Bone marrow aspirate smear — 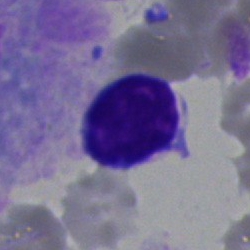Showing a lymphocyte.